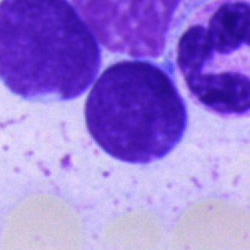
Showing a blast.